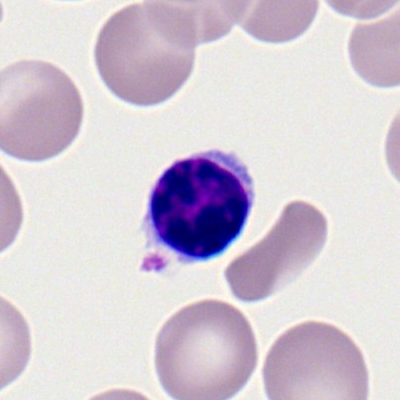

Cell: typical lymphocyte.